Bone marrow smear · May-Grünwald-Giemsa stain · cell of interest centered in the field.
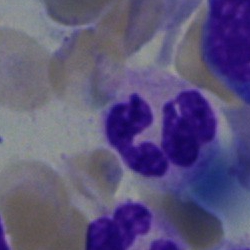 Specimen: bone marrow smear.
Classification: polymorphonuclear neutrophil.
Lineage: myeloid.